Bone marrow smear · brightfield, 40× oil-immersion objective
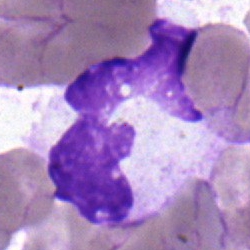
Q: What is shown here?
A: This is a neutrophil (segmented).